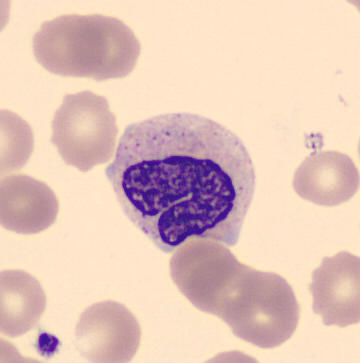 Impression — stab cell.
Peripheral blood film.